Bone marrow smear. 40× objective, oil immersion — 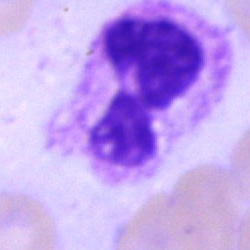

Cell = polymorphonuclear neutrophil.